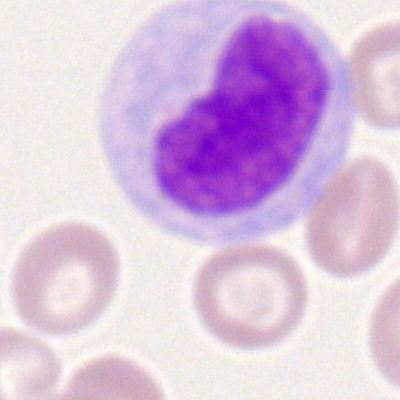
Q: What type of cell is this?
A: Monocyte.